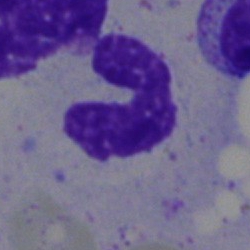
Morphology consistent with a band-form neutrophil.